Bone marrow smear
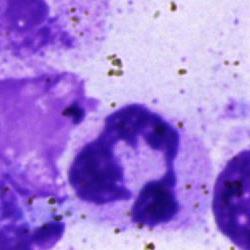 Impression — polymorphonuclear neutrophil.